Bone marrow aspirate smear
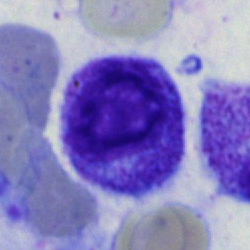
Q: Identify the cell.
A: Myelocyte.